Bone marrow smear: 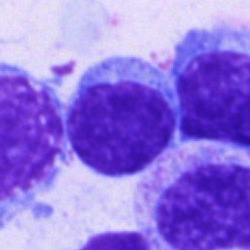
Cell at the center identified as a lymphocyte.